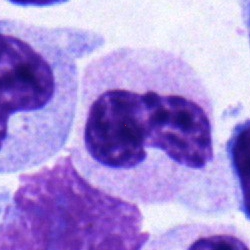
Cell at the center identified as a band-form neutrophil.